Bone marrow aspirate smear
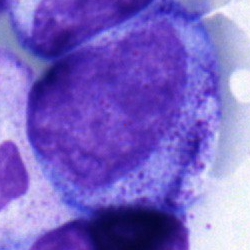Q: What is shown here?
A: A progranulocyte.